40× objective, oil immersion. Bone marrow aspirate smear — 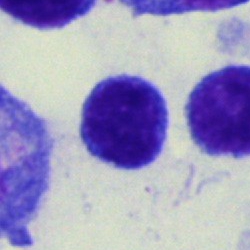 Q: What is shown here?
A: It is a lymphocyte.